Bone marrow smear · 40× objective, oil immersion · 250×250 — 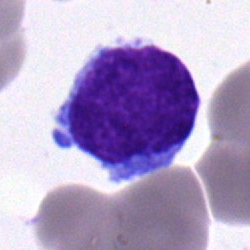

Impression — lymphocyte.